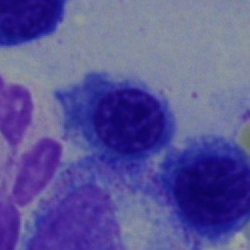
Specimen: bone marrow smear.
Morphological class: erythroblast.